Bone marrow smear.
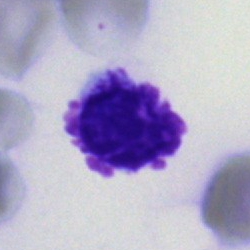 Morphology — artefact.